250 by 250 pixels · bone marrow smear:
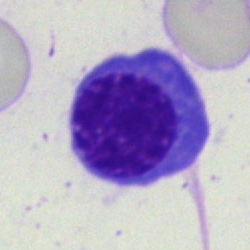

Cell: erythroblast.